Bone marrow smear. 250×250. Brightfield, 40× oil-immersion objective — 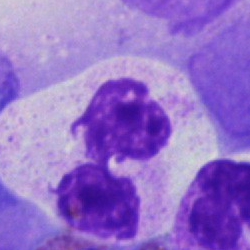

Cell at the center identified as a polymorphonuclear neutrophil.